Peripheral blood film
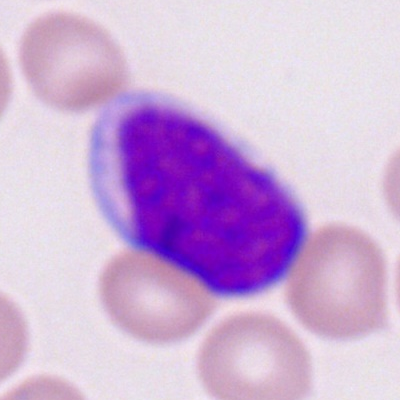 Cell type = myeloblast.